Bone marrow smear; Pappenheim-stained:
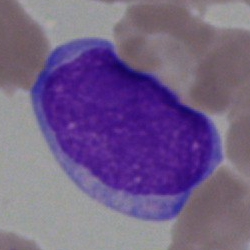 Impression → blast.